Bone marrow aspirate smear.
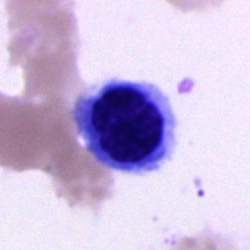

Morphology — nucleated red cell.